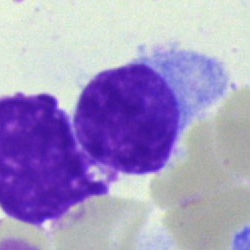Showing a hairy cell.